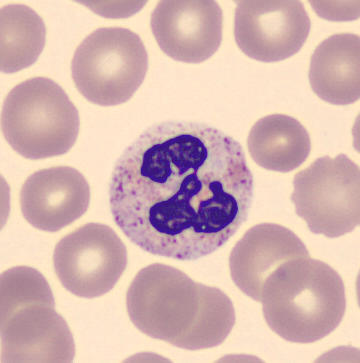

Cell at the center identified as a segmented neutrophil.